Image size 250×250 · bone marrow aspirate smear
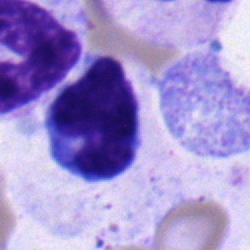

{"cell_type": "monocyte", "lineage": "myeloid"}